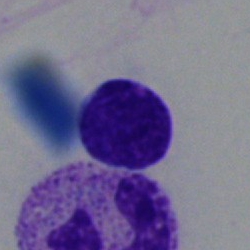 Specimen: bone marrow aspirate smear.
Cell type: lymphocyte.
Lineage: lymphoid.